Bone marrow aspirate smear: 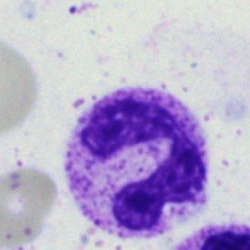 This is a neutrophil (segmented).